Peripheral blood film
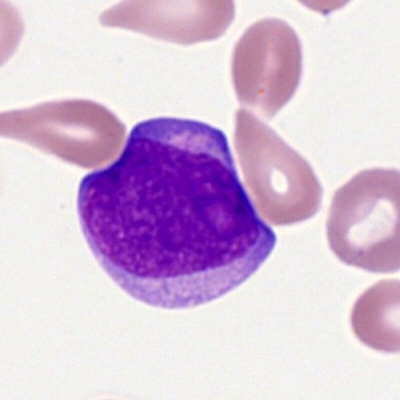Myeloid blast.